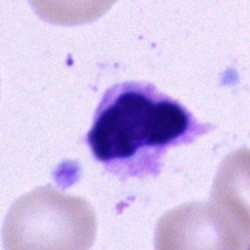{"cell_type": "segmented neutrophil"}